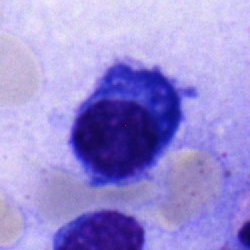

The cell type is plasma cell.